Romanowsky stain. Peripheral blood smear.
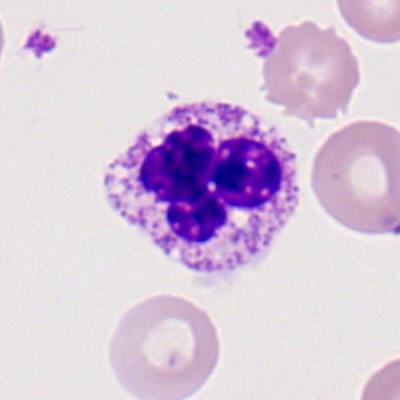 Q: Identify the cell.
A: It is a segmented neutrophil.